Bone marrow smear
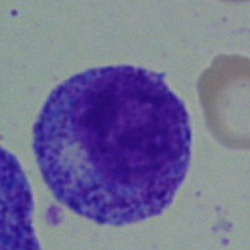The classification is myelocyte.